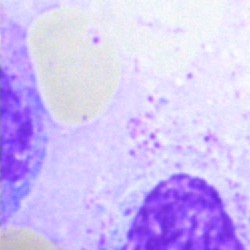
Specimen: bone marrow smear.
Cell type: artefact.